Bone marrow aspirate smear:
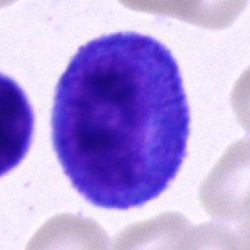
The cell shown is a progranulocyte.